Bone marrow aspirate smear · May-Grünwald-Giemsa/Pappenheim stain · brightfield microscopy, 40× oil immersion
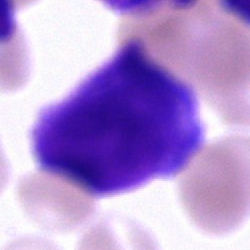

Morphological class — artefact.